250×250 px · bone marrow aspirate smear · single-cell crop.
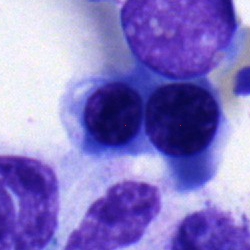Morphological class — erythroblast.